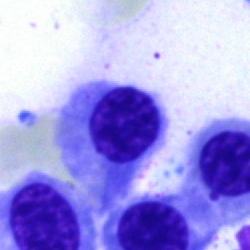

Bone marrow aspirate smear, cell at the center — normoblast.